Bone marrow aspirate smear
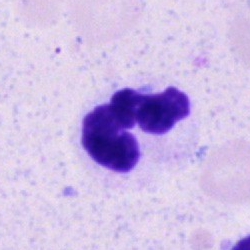
Cell = polymorphonuclear neutrophil.